Bone marrow smear. 250 by 250 pixels
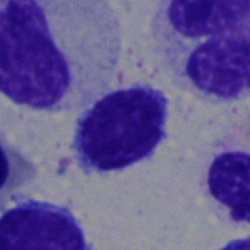 Morphology → lymphocyte.